Bone marrow smear — 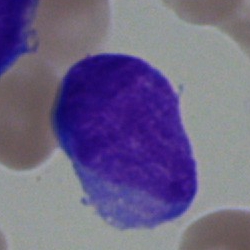

Morphology — blast.